Bone marrow smear:
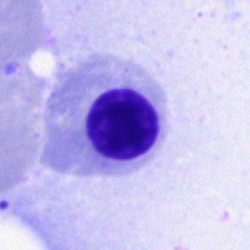 Morphology consistent with a normoblast.